400×400 px. Peripheral blood film: 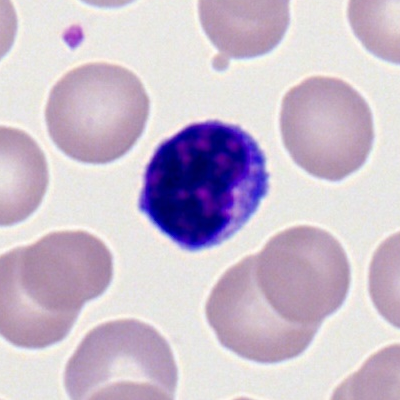
Typical lymphocyte.